Bone marrow smear.
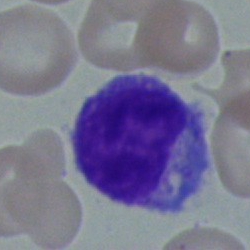The cell shown is a blast.